Bone marrow aspirate smear:
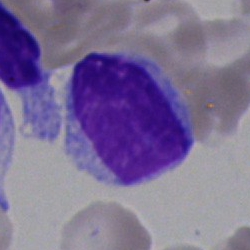
Morphology — lymphocyte.